Peripheral blood film · 100× objective, oil immersion
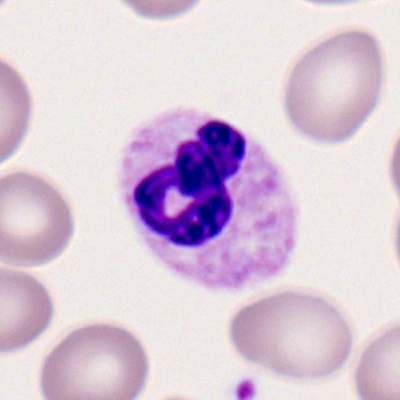Morphology consistent with a polymorphonuclear neutrophil.